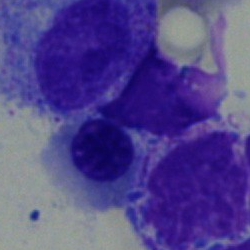

Impression — nucleated red cell.